Field centered on one cell · bone marrow aspirate smear
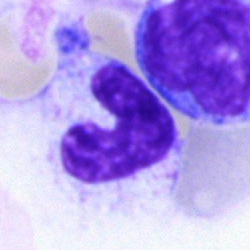

Cell at the center identified as a band neutrophil.